Bone marrow smear · brightfield, 40× oil-immersion objective · 250 by 250 pixels.
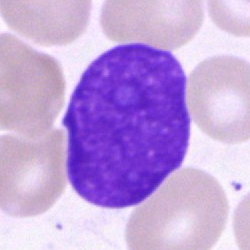 Morphological class — artefact.